Field centered on one cell; bone marrow aspirate smear
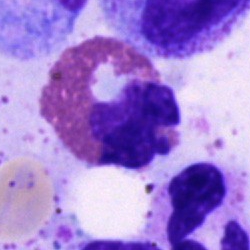

Q: Which cell type is shown here?
A: It is an eosinophilic granulocyte.